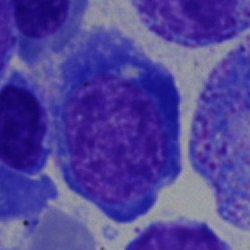

Morphological class = nucleated red blood cell.